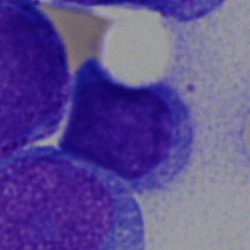 Impression — lymphocyte.